Bone marrow aspirate smear.
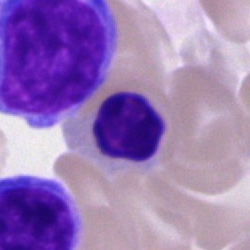 {"cell_type": "nucleated red cell"}